Bone marrow smear: 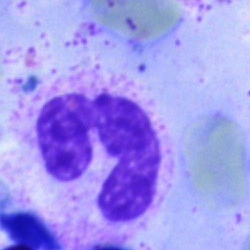A polymorphonuclear neutrophil.